Field centered on one cell · bone marrow smear · brightfield microscopy, 40× oil immersion — 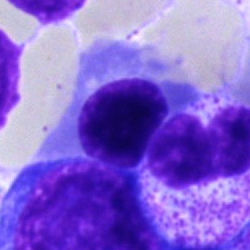
Cell = normoblast.